Bone marrow smear — 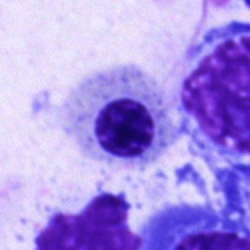The morphological class is nucleated red cell.